Single-cell crop · bone marrow aspirate smear — 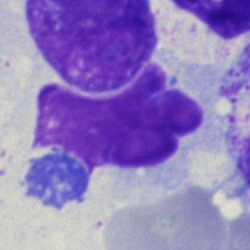An artifact.